Bone marrow aspirate smear: 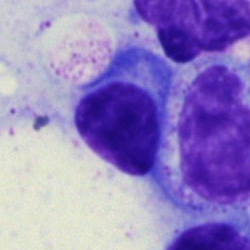 Showing a plasma cell.